Bone marrow smear · 40× objective, oil immersion.
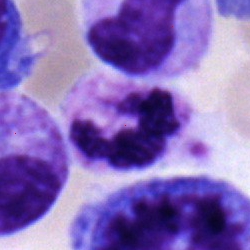

Q: Identify the cell.
A: A segmented neutrophil.